May-Grünwald-Giemsa stain. Bone marrow smear. Single-cell crop
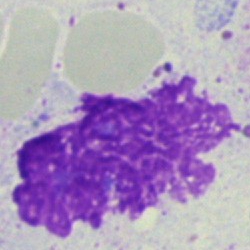
Morphology — artifact.